Bone marrow aspirate smear · May-Grünwald-Giemsa/Pappenheim stain · 40× oil immersion — 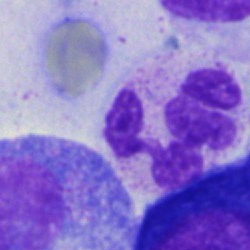The cell shown is a segmented neutrophil.